Bone marrow aspirate smear.
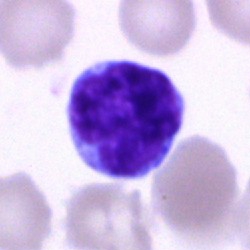Cell: lymphocyte.